Peripheral blood film: 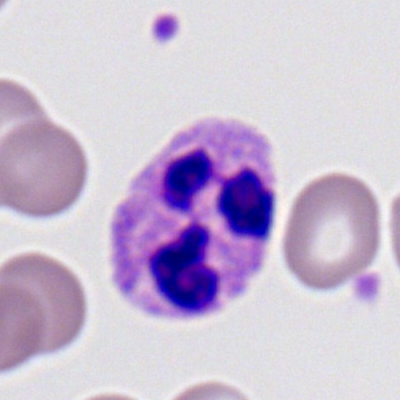The cell shown is a polymorphonuclear neutrophil.